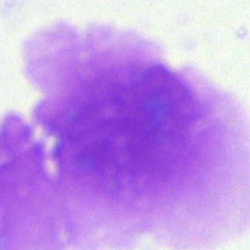

Cell at the center identified as an artifact.